Bone marrow aspirate smear.
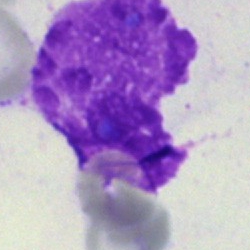
Cell type: artefact.